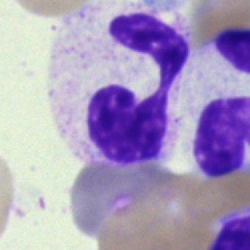Morphology — polymorphonuclear neutrophil.